Bone marrow smear:
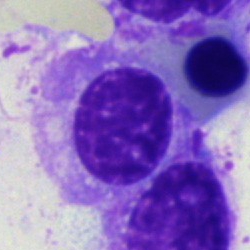Q: Identify the cell.
A: A plasmacyte.